Bone marrow aspirate smear.
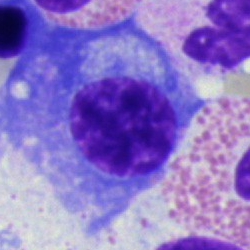
Morphology consistent with a plasmacyte.